Bone marrow aspirate smear — 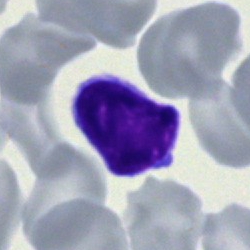 Classification — lymphocyte.